Bone marrow smear · cell of interest centered in the field · 40× oil immersion — 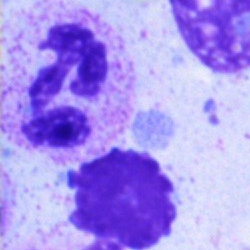
This is a segmented neutrophil.